Cropped around one cell · bone marrow aspirate smear · 250×250
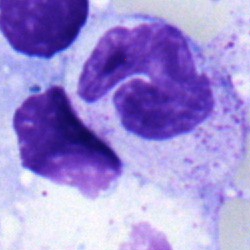Cell type — stab cell.